Bone marrow aspirate smear — 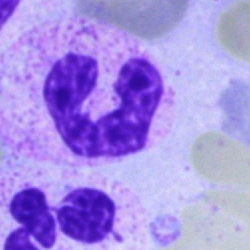
Q: What is the morphological classification of this cell?
A: It is a polymorphonuclear neutrophil.